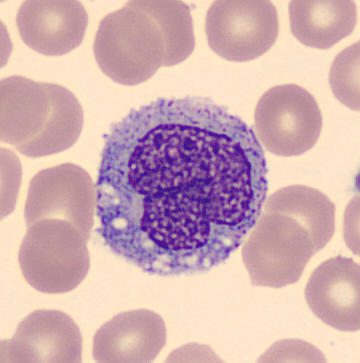Specimen: peripheral blood smear.
Cell type: monocyte.